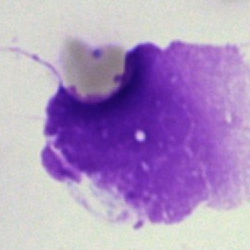Cell = artefact.